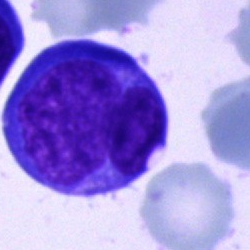
Morphology → blast.